Bone marrow smear — 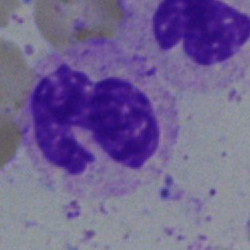

Q: What type of cell is this?
A: It is a segmented neutrophil.